Brightfield, 40× oil-immersion objective · cell of interest centered in the field · bone marrow aspirate smear.
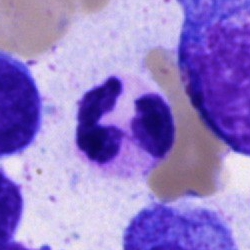
Morphological class — segmented neutrophil.